Bone marrow smear: 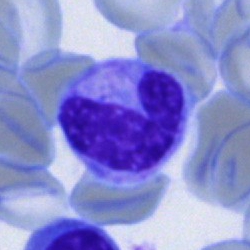Morphology consistent with a stab cell.